Field centered on one cell; bone marrow smear; Pappenheim-stained.
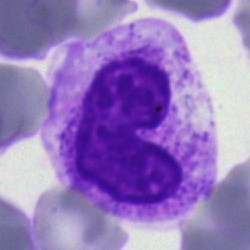 Morphology consistent with a band-form neutrophil.